250×250 · field centered on one cell · bone marrow smear: 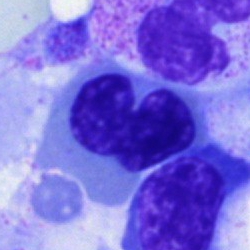

The cell shown is an erythroblast.